Bone marrow smear — 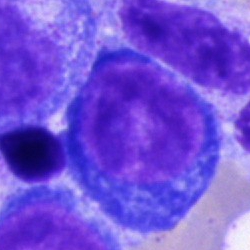
Morphological class = pronormoblast.